Bone marrow smear
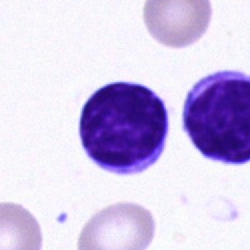{"cell_type": "lymphocyte"}